Peripheral blood smear; field centered on one cell — 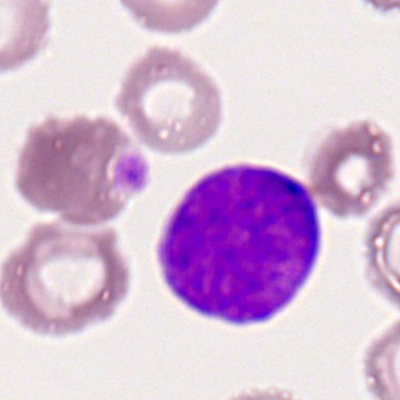 Impression — myeloid blast.